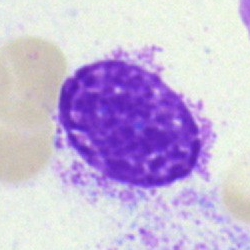 Cell type — artifact.